Cropped around one cell; bone marrow smear; Pappenheim-stained:
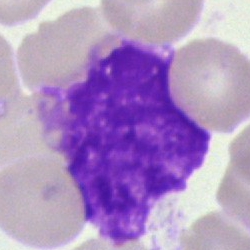Specimen: bone marrow smear.
Classification: artifact.